May-Grünwald-Giemsa/Pappenheim stain · bone marrow smear:
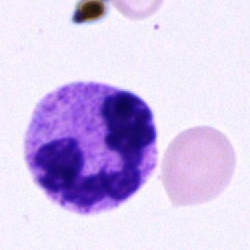

Cell type = neutrophil (segmented).